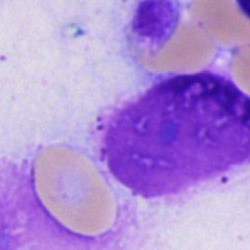

Q: What is shown here?
A: It is an artifact.